Peripheral blood film:
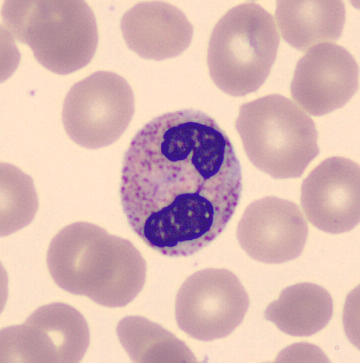The morphological class is segmented neutrophil.